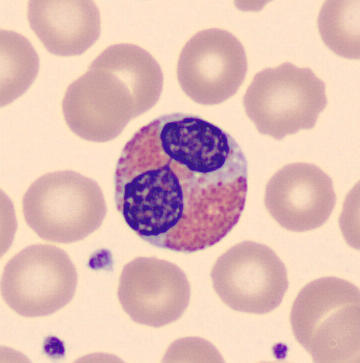Peripheral blood film. The cell shown is an eosinophil.